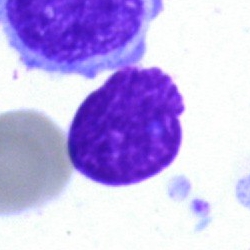

Q: What is shown here?
A: It is an artefact.